Bone marrow aspirate smear:
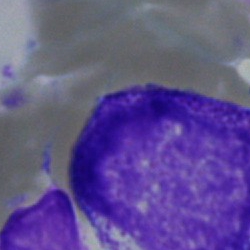Showing a myelocyte.